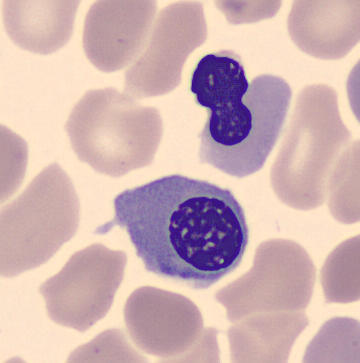

This is a normoblast.
Peripheral blood smear · MGG stain.